Bone marrow aspirate smear · MGG-stained.
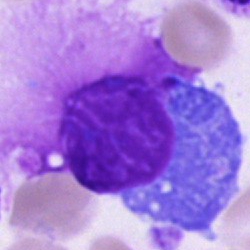
Plasmacyte.